Bone marrow aspirate smear — 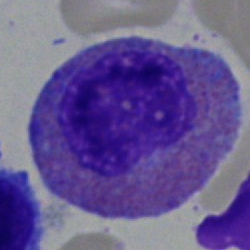An eosinophil.